Pappenheim-stained · bone marrow smear · 250×250 — 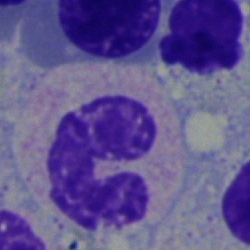Cell at the center identified as a neutrophil (segmented).